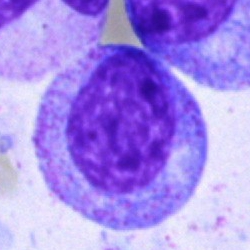

Q: Which cell type is shown here?
A: This is a myelocyte.